Bone marrow aspirate smear: 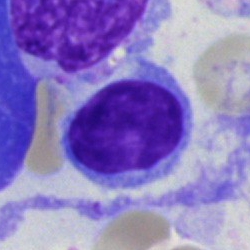Morphological class: lymphocyte.